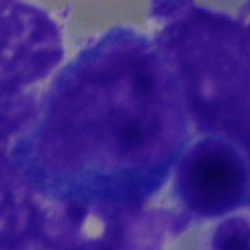

A pronormoblast.